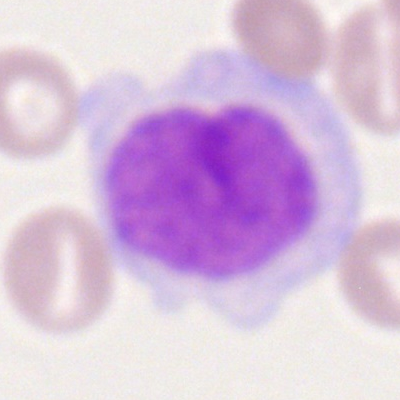Peripheral blood smear showing a monocyte.